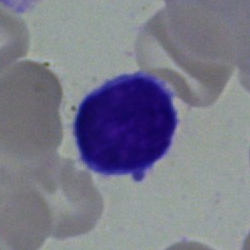

Showing a lymphocyte.